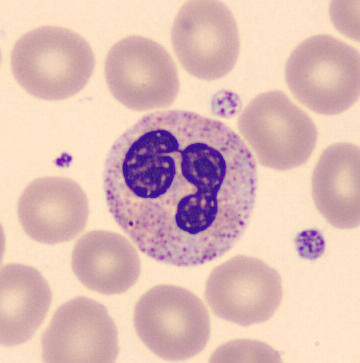 Q: Which cell type is shown here?
A: A polymorphonuclear neutrophil.

Acquisition: Peripheral blood smear.